Cropped around one cell; bone marrow smear; 250×250
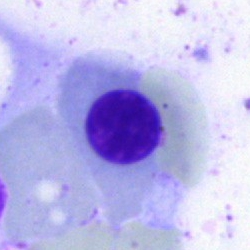
Morphological class — nucleated red blood cell.